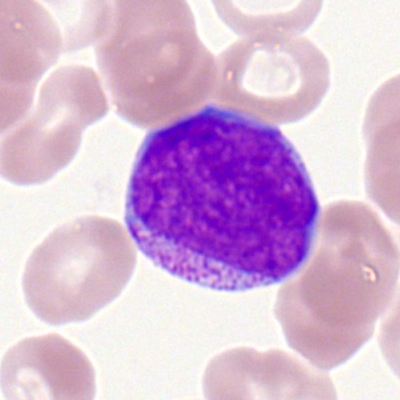

This is a myeloblast.